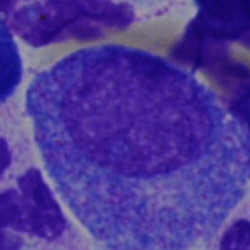
A promyelocyte.